Bone marrow smear
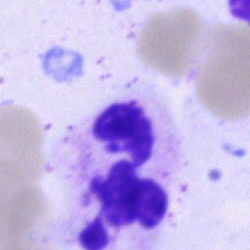 The cell shown is a segmented neutrophil.